Cell of interest centered in the field; bone marrow aspirate smear.
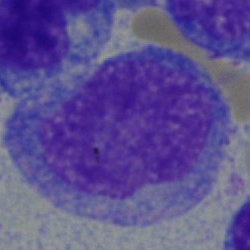Morphology → blast cell.